Bone marrow smear; 250 by 250 pixels — 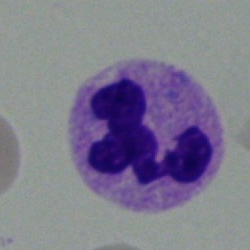
The cell shown is a neutrophil (segmented).